Single-cell crop · 250×250 · bone marrow smear
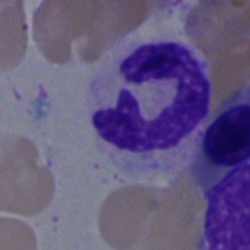
Q: Identify the cell.
A: Polymorphonuclear neutrophil.